Bone marrow aspirate smear:
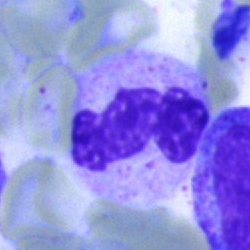

Cell type — segmented neutrophil.